May-Grünwald-Giemsa stain. Bone marrow smear:
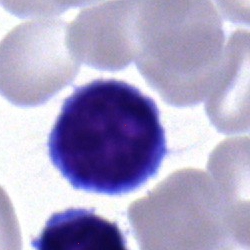

Q: Which cell type is shown here?
A: A lymphocyte.